May-Grünwald-Giemsa stain · bone marrow aspirate smear
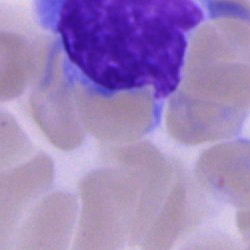Impression → artifact.